Bone marrow aspirate smear — 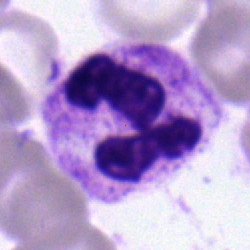Impression — segmented neutrophil.